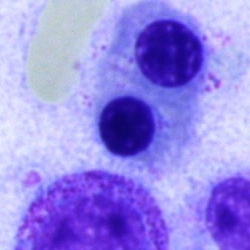

Cell at the center identified as an erythroblast.